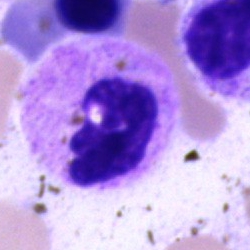Morphology → neutrophil (segmented).